Bone marrow aspirate smear · 250×250:
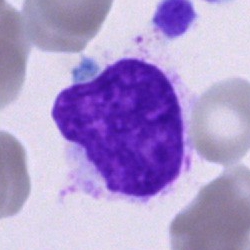 This is an unidentifiable cell.